250×250 px. Single-cell crop. Bone marrow smear — 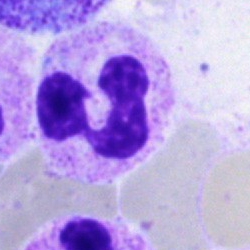 Specimen: bone marrow smear.
Cell: neutrophil (segmented).
Lineage: myeloid.